400 by 400 pixels. Peripheral blood smear:
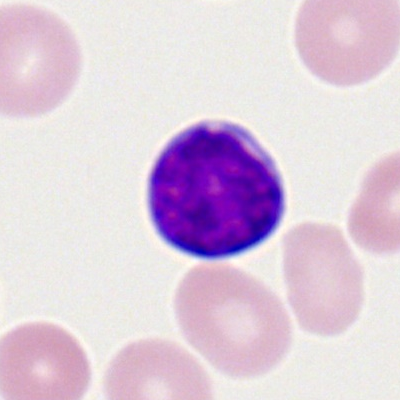 The classification is lymphocyte.